Brightfield, 40× oil-immersion objective. Field centered on one cell. Bone marrow aspirate smear — 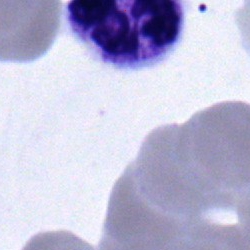
Segmented neutrophil.